Bone marrow aspirate smear — 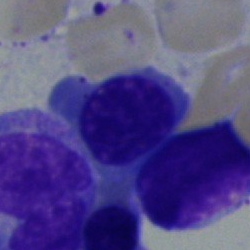 This is a nucleated red cell.